250×250 · single-cell crop · bone marrow smear
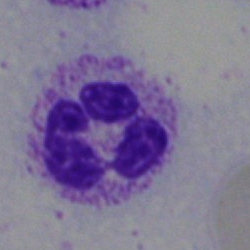The cell shown is a polymorphonuclear neutrophil.